Bone marrow aspirate smear:
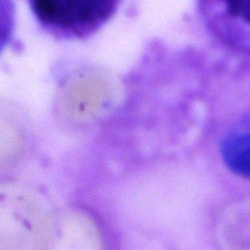
Morphology — artefact.